Bone marrow smear. Pappenheim-stained:
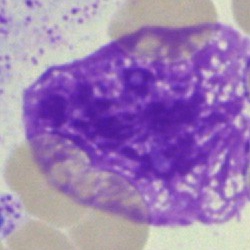 Morphology consistent with an artifact.